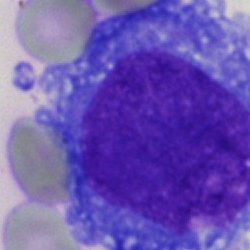{"cell_type": "blast cell"}